Single-cell crop; May-Grünwald-Giemsa/Pappenheim stain; bone marrow aspirate smear:
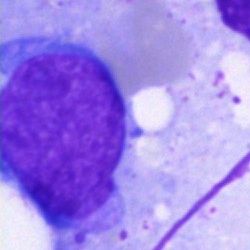
Morphology — blast cell.